Bone marrow aspirate smear — 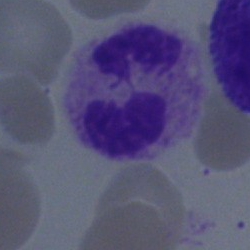

Morphology → neutrophil (segmented).